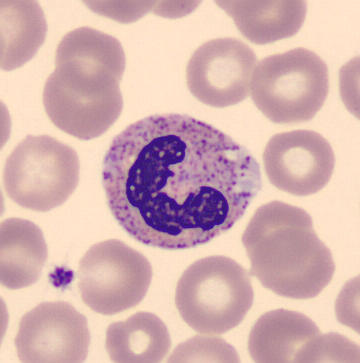

Peripheral blood film.

Morphological class: band-form neutrophil.